Bone marrow smear — 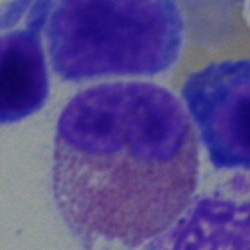An eosinophil.